Bone marrow smear:
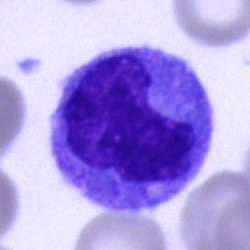 The cell shown is a monocyte.